May-Grünwald-Giemsa/Pappenheim stain. Bone marrow aspirate smear. 250×250 px: 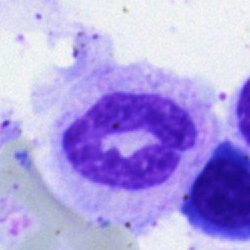
Classification = segmented neutrophil.